Bone marrow aspirate smear · cropped around one cell · Pappenheim-stained:
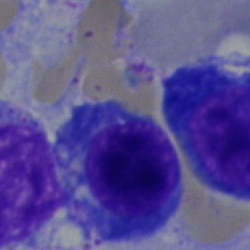Impression — plasmacyte.